Bone marrow smear.
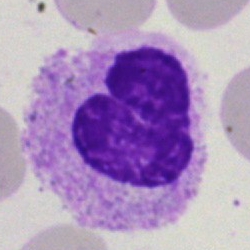
Q: What is shown here?
A: An artifact.